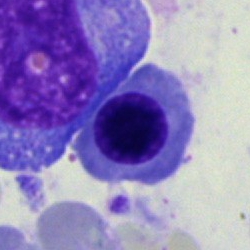

Specimen: bone marrow aspirate smear.
Classification: erythroblast.
Lineage: erythroid.